May-Grünwald-Giemsa/Pappenheim stain. Bone marrow aspirate smear: 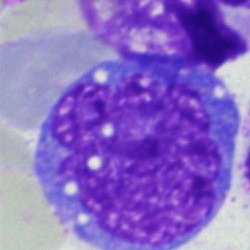

Cell at the center identified as a monocyte.